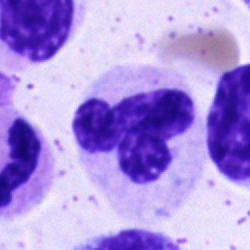Specimen: bone marrow aspirate smear.
Morphological class: segmented neutrophil.
Lineage: myeloid.